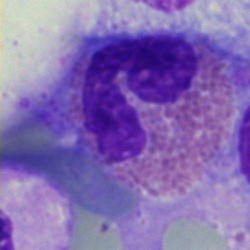
Cell at the center identified as an eosinophil.